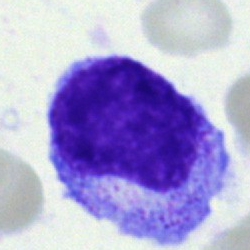

Cell — myelocyte.